Bone marrow smear · brightfield, 40× oil-immersion objective.
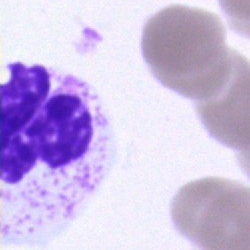A segmented neutrophil.